Peripheral blood film: 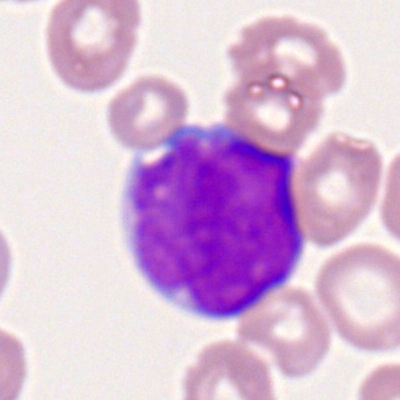 {"cell_type": "myeloid blast"}